Bone marrow smear; May-Grünwald-Giemsa/Pappenheim stain; 250×250
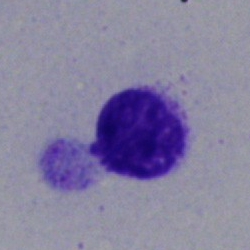
Artifact.